Bone marrow aspirate smear:
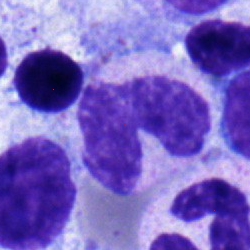 The cell is band neutrophil.